Bone marrow aspirate smear; image size 250×250; 40× oil immersion: 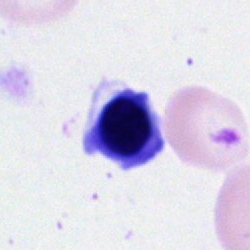

The cell shown is an erythroblast.